Bone marrow smear.
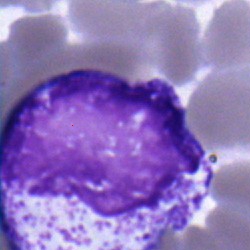 Specimen: bone marrow smear.
Cell type: myelocyte.